Single-cell crop. Bone marrow smear. MGG-stained: 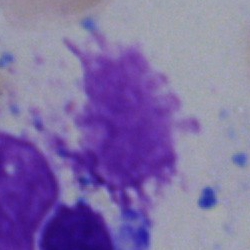 Artefact.